Bone marrow aspirate smear; 40× objective, oil immersion; 250×250 px — 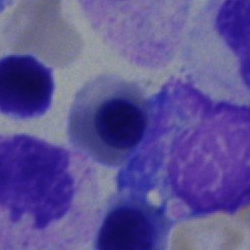Morphology — nucleated red cell.